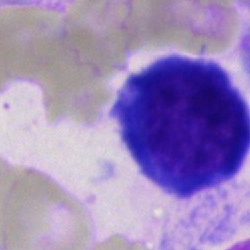

Bone marrow smear showing a nucleated red blood cell.